Brightfield, 40× oil-immersion objective; bone marrow aspirate smear: 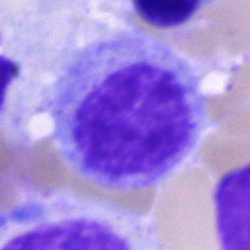

Morphology consistent with a myelocyte.